Bone marrow aspirate smear — 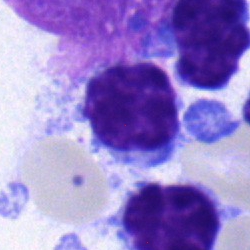Specimen: bone marrow smear.
Classification: lymphocyte.
Lineage: lymphoid.